Bone marrow aspirate smear · image size 250×250 · single-cell crop
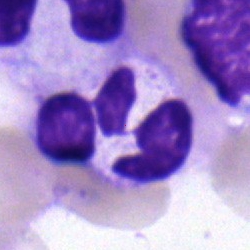The cell shown is a segmented neutrophil.